Cell of interest centered in the field · bone marrow smear · 250×250 px.
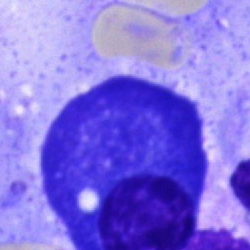
{"cell_type": "plasmacyte"}